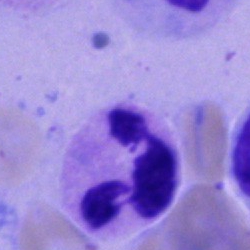
Classification: polymorphonuclear neutrophil.